Bone marrow aspirate smear.
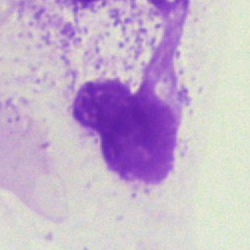Morphological class: artefact.